Bone marrow smear · image size 250×250.
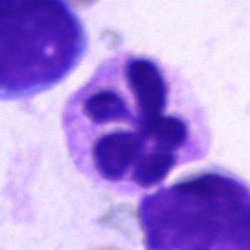

Classification — neutrophil (segmented).